Bone marrow smear. Cropped around one cell. Brightfield, 40× oil-immersion objective
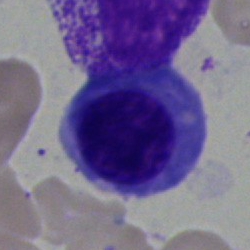 Q: What cell is this?
A: An erythroblast.